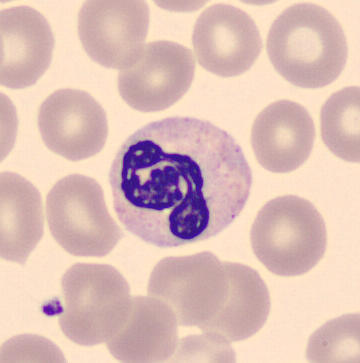Morphology consistent with a neutrophil (segmented).
Peripheral blood film. 360 by 363 pixels.